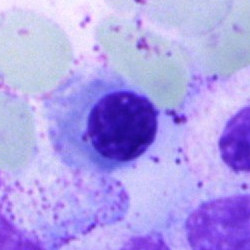
Morphology consistent with an erythroblast.